Bone marrow smear · MGG-stained
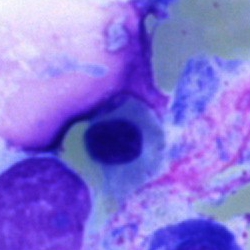 {"cell_type": "nucleated red blood cell", "lineage": "erythroid"}